Image size 250×250; May-Grünwald-Giemsa/Pappenheim stain; bone marrow smear:
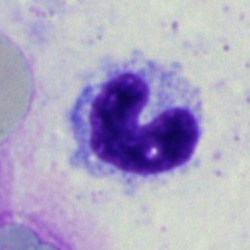A stab cell.